Single-cell crop; bone marrow aspirate smear:
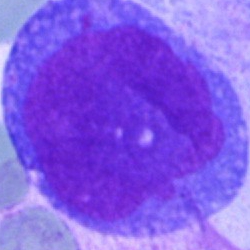Specimen: bone marrow aspirate smear.
Cell type: blast.